Brightfield, 40× oil-immersion objective · bone marrow aspirate smear.
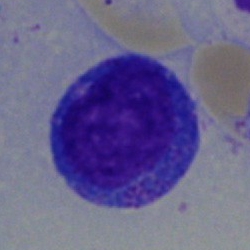

Showing a promyelocyte.